Peripheral blood film; Romanowsky-type stain:
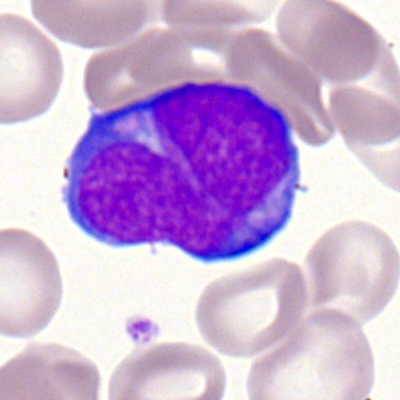Cell type — myeloid blast.